40× objective, oil immersion; field centered on one cell; bone marrow aspirate smear:
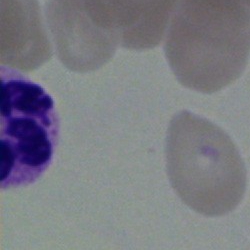

Cell — segmented neutrophil.